Peripheral blood film. Image size 400×400. Romanowsky-type stain:
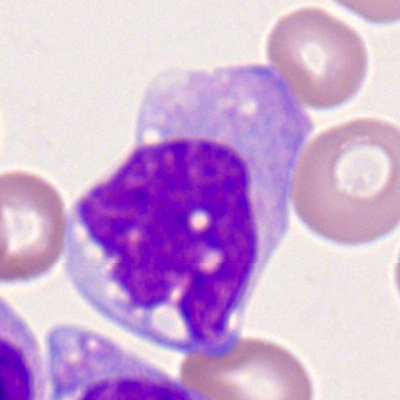 {"cell_type": "monocyte", "lineage": "myeloid"}